Bone marrow aspirate smear — 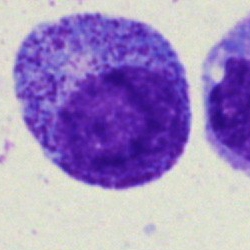
Q: What is the morphological classification of this cell?
A: A progranulocyte.